MGG-stained; bone marrow smear; 40× oil immersion — 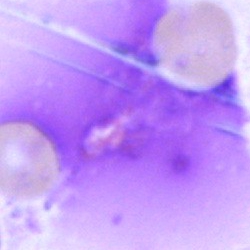Cell type = artifact.